40× oil immersion. Bone marrow aspirate smear: 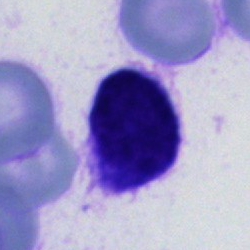Showing an unidentifiable cell.